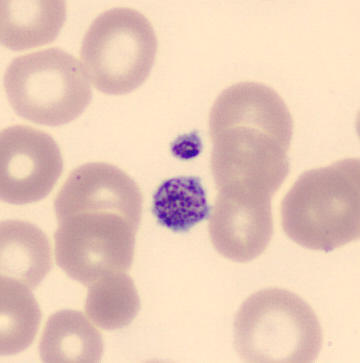

{"cell_type": "thrombocyte"} Acquisition: Peripheral blood smear.